Bone marrow smear · cell of interest centered in the field
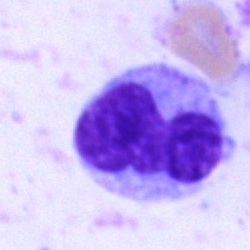
The cell is monocyte.